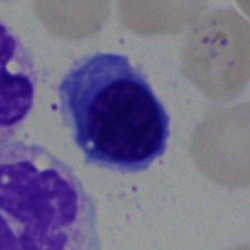
Morphology consistent with a nucleated red cell.